250×250 px · May-Grünwald-Giemsa stain · bone marrow aspirate smear
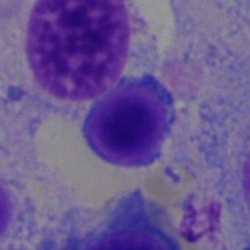The cell shown is a lymphocyte.